Bone marrow smear:
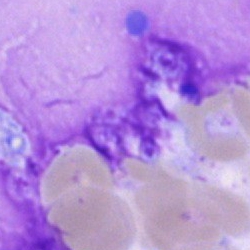

Specimen: bone marrow smear.
Cell type: artefact.